Bone marrow smear; May-Grünwald-Giemsa stain; 250×250 px.
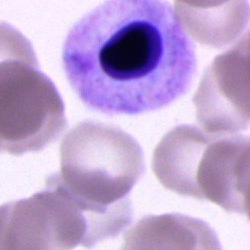

Specimen: bone marrow aspirate smear.
Classification: unidentifiable cell.